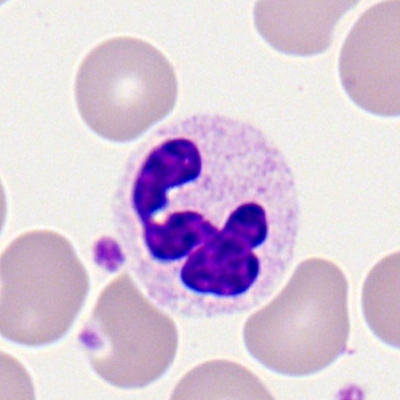 This is a neutrophil (segmented).